Romanowsky-stained; peripheral blood film; field centered on one cell: 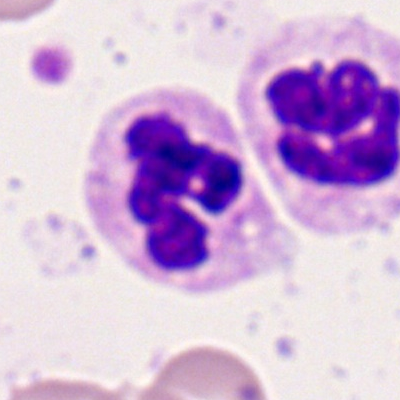 Segmented neutrophil.